Bone marrow smear. May-Grünwald-Giemsa/Pappenheim stain. Brightfield, 40× oil-immersion objective
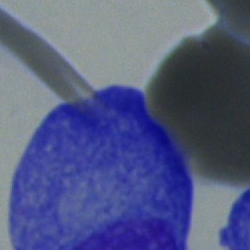
{"cell_type": "plasma cell"}